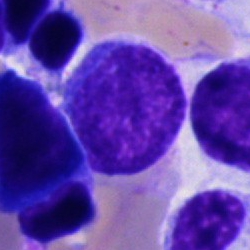Q: What is the morphological classification of this cell?
A: This is a blast.